Bone marrow aspirate smear
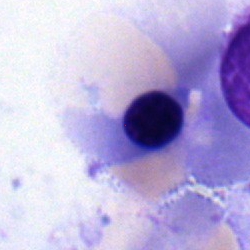

A nucleated red cell.